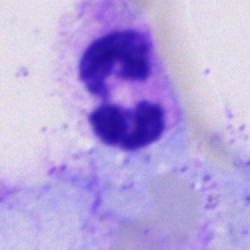

Cell — polymorphonuclear neutrophil.